Bone marrow aspirate smear · 250 by 250 pixels · MGG-stained:
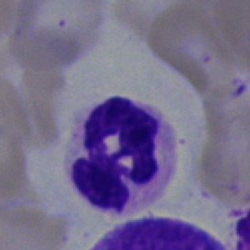 A polymorphonuclear neutrophil.